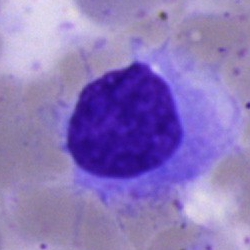Morphology consistent with an unidentifiable cell.